Single-cell crop; bone marrow aspirate smear — 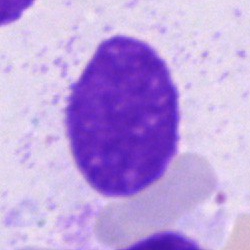 Classification — artefact.